Bone marrow aspirate smear. Single-cell crop: 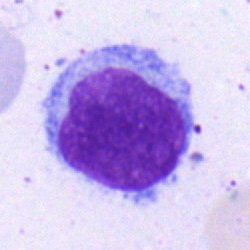
Morphology consistent with a lymphocyte.